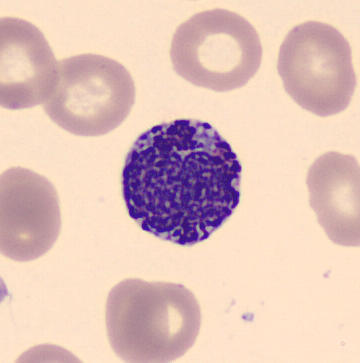 Q: What is shown here?
A: This is a basophil.